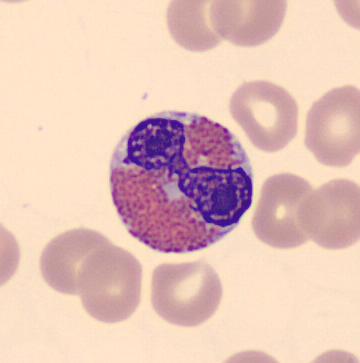
Preparation: Peripheral blood smear.

Identified as an eosinophilic granulocyte.